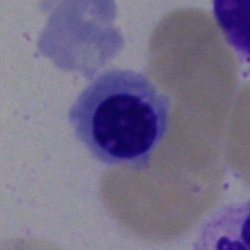
Cell type — nucleated red blood cell.